Bone marrow aspirate smear · 250×250 px.
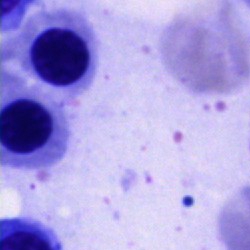 The classification is normoblast.